Bone marrow smear; 250×250 px: 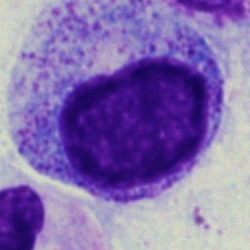
Specimen: bone marrow aspirate smear.
Cell: progranulocyte.
Lineage: myeloid.